40× oil immersion. Bone marrow smear
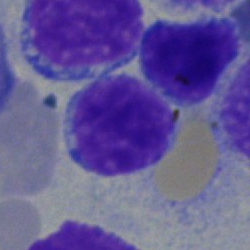
{"cell_type": "lymphocyte"}